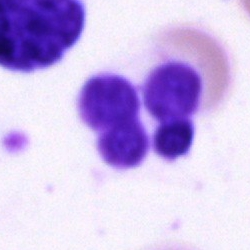Q: What is shown here?
A: This is a polymorphonuclear neutrophil.